Bone marrow smear:
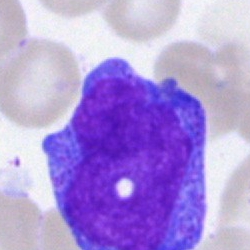

A blast.